Pappenheim-stained. Bone marrow smear: 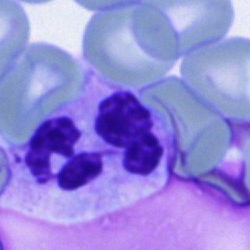 Morphology consistent with a polymorphonuclear neutrophil.